Bone marrow aspirate smear — 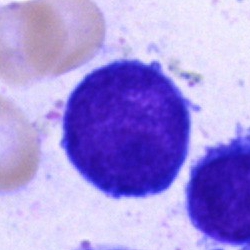

Cell: pronormoblast.